Pappenheim-stained; bone marrow aspirate smear: 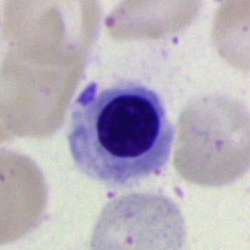Q: What type of cell is this?
A: Normoblast.